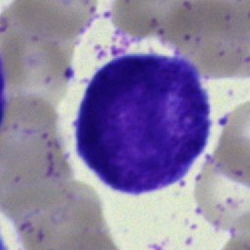

Classification — progranulocyte.